Bone marrow smear — 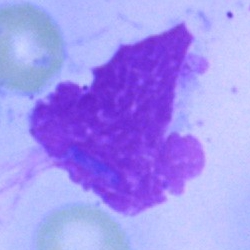
The cell shown is an artifact.